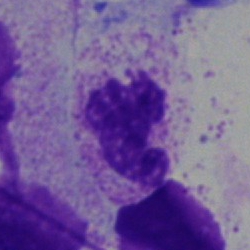Classification = polymorphonuclear neutrophil.